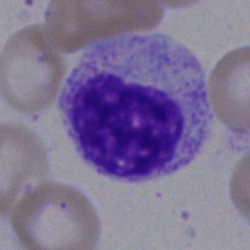Bone marrow aspirate smear, cell at the center — metamyelocyte.